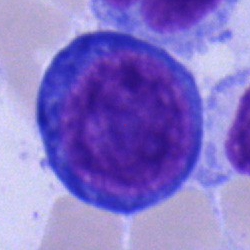

Single-cell crop from a bone marrow smear: pronormoblast.